Brightfield, 40× oil-immersion objective. Bone marrow smear — 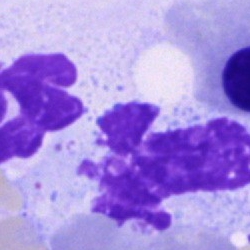
This is an artifact.